Bone marrow smear; May-Grünwald-Giemsa/Pappenheim stain.
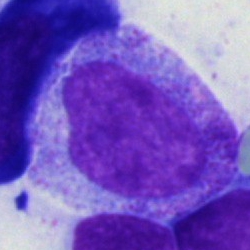Q: What is shown here?
A: This is a promyelocyte.